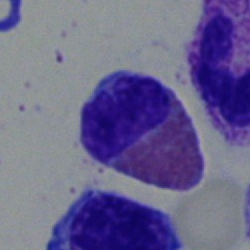Cell type — eosinophilic granulocyte.